Cropped around one cell. Brightfield, 100× oil-immersion objective. Peripheral blood smear — 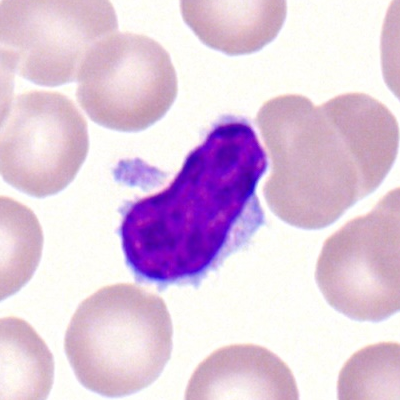The cell shown is a typical lymphocyte.